Cell of interest centered in the field · bone marrow smear.
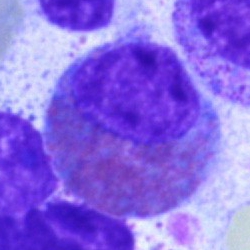

The morphological class is eosinophil.